Bone marrow aspirate smear.
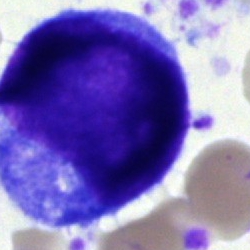
Q: What is shown here?
A: Unidentifiable cell.